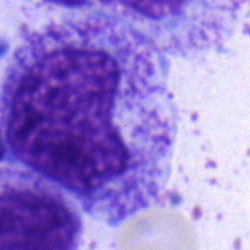 Showing a metamyelocyte.